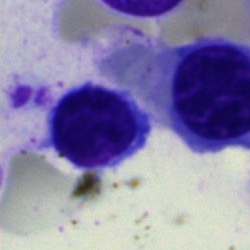

Bone marrow smear showing a lymphocyte.